Bone marrow smear. Field centered on one cell: 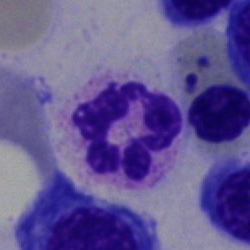

{"cell_type": "neutrophil (segmented)"}